Bone marrow smear. Cropped around one cell. 40× objective, oil immersion.
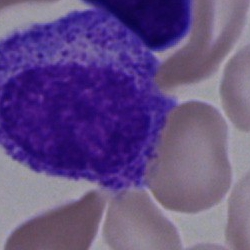
Impression — progranulocyte.